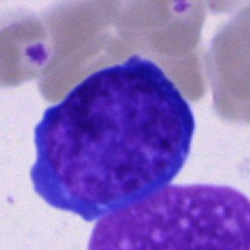
Specimen: bone marrow aspirate smear.
Cell type: pronormoblast.
Lineage: erythroid.